Bone marrow smear — 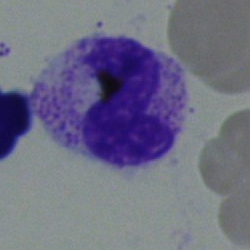

Q: Which cell type is shown here?
A: Stab cell.